Peripheral blood film — 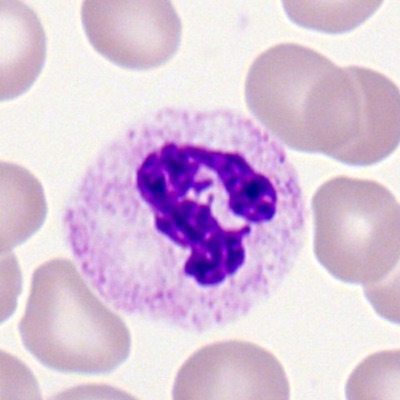
Morphology consistent with a neutrophil (segmented).